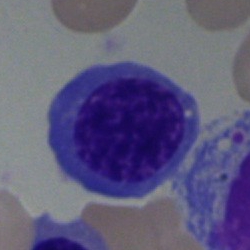

Impression — nucleated red cell.